Bone marrow aspirate smear. May-Grünwald-Giemsa stain.
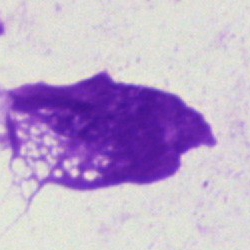 Cell type: artifact.